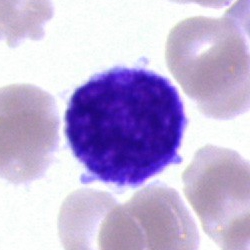The cell is lymphocyte.